Image size 250×250; single-cell crop; bone marrow aspirate smear
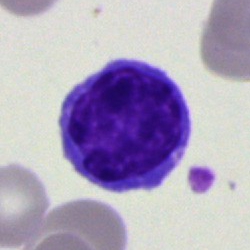
Cell = lymphocyte.